Field centered on one cell · bone marrow smear · brightfield microscopy, 40× oil immersion.
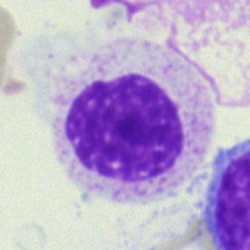Specimen: bone marrow smear.
Cell: myelocyte.
Lineage: myeloid.